Cell of interest centered in the field · bone marrow aspirate smear — 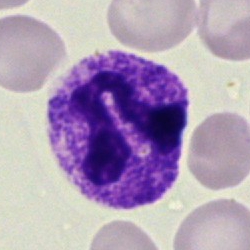 Showing a neutrophil (segmented).